May-Grünwald-Giemsa/Pappenheim stain. Bone marrow smear. Brightfield, 40× oil-immersion objective
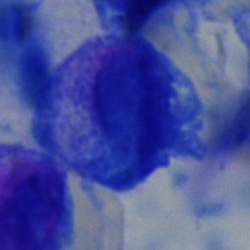A plasma cell.